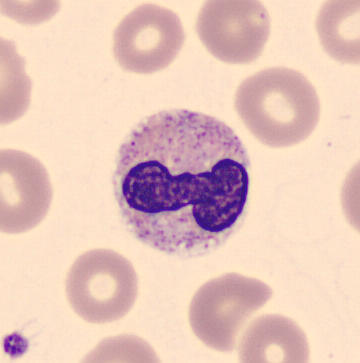

Image: MGG-stained. Specimen: peripheral blood smear.
Cell: stab cell.
Lineage: myeloid.